Bone marrow smear — 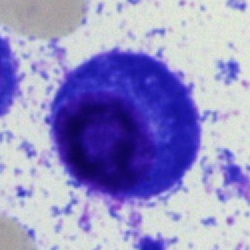
The morphological class is plasma cell.